Bone marrow smear: 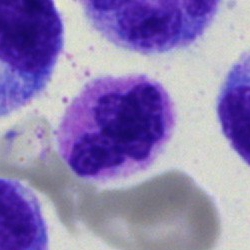 Classification — neutrophil (segmented).